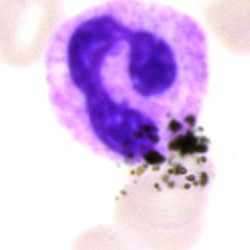Q: What type of cell is this?
A: Polymorphonuclear neutrophil.